Bone marrow smear: 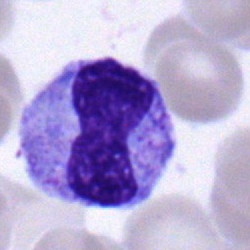

The cell shown is a metamyelocyte.